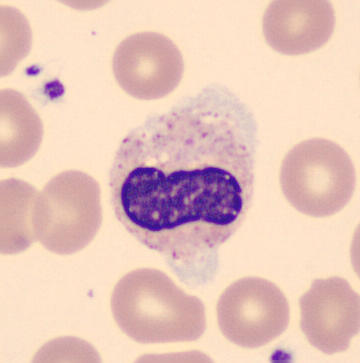Specimen: peripheral blood film.
Classification: band neutrophil.
Lineage: myeloid.
Acquisition: Automated cell imaging (CellaVision DM96).